Bone marrow aspirate smear · brightfield, 40× oil-immersion objective:
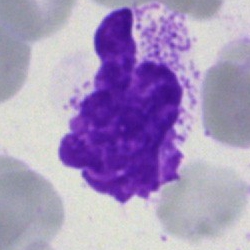
Classification = artefact.